Peripheral blood film: 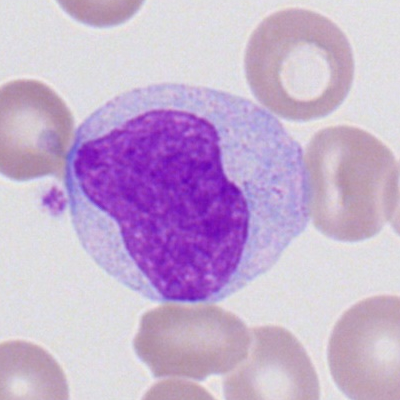
Morphology → myeloblast.